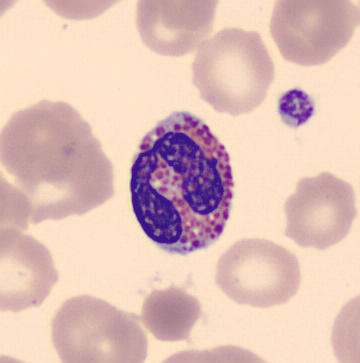
CellaVision DM96 digital cell image. Peripheral blood film.
Morphological class: eosinophilic granulocyte.